Bone marrow smear
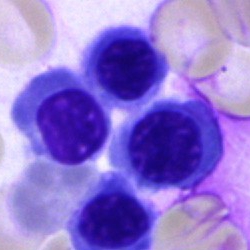 Morphological class: erythroblast.